Cropped around one cell · bone marrow smear — 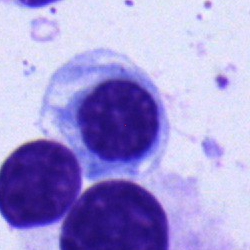
Morphological class — erythroblast.